Bone marrow smear — 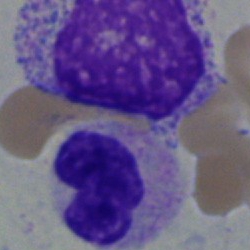 A segmented neutrophil.